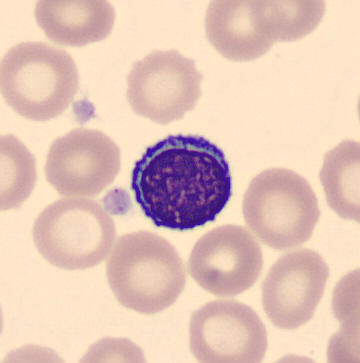
Q: Which cell type is shown here?
A: A lymphocyte.

Preparation: Peripheral blood smear; MGG-stained.